Bone marrow aspirate smear — 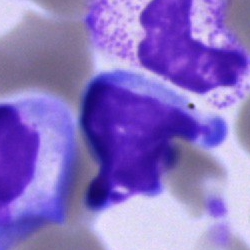 The classification is unidentifiable cell.